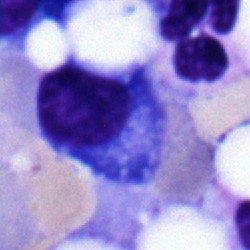Specimen: bone marrow smear.
Cell type: plasmacyte.
Lineage: lymphoid.